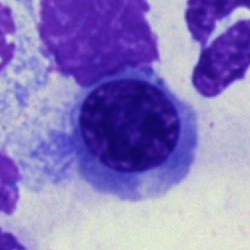
Q: What is the morphological classification of this cell?
A: It is an erythroblast.